Peripheral blood smear
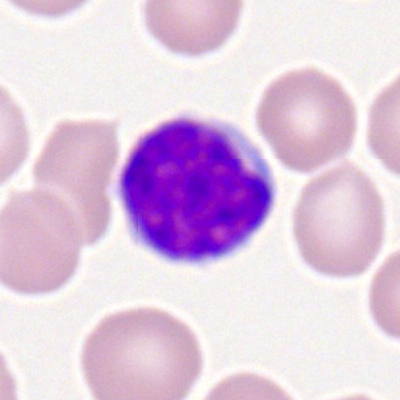
Classification = lymphocyte.